Bone marrow smear — 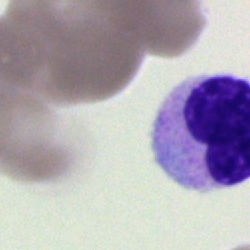Specimen: bone marrow smear.
Classification: unidentifiable cell.